250×250 px · bone marrow aspirate smear
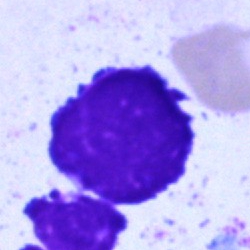This is an artifact.